Bone marrow smear. 250×250 px
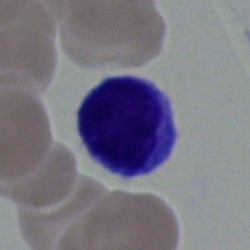

Cell — lymphocyte.